Bone marrow aspirate smear: 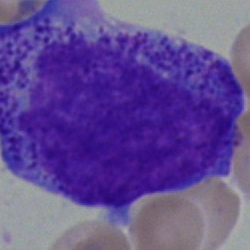The morphological class is promyelocyte.